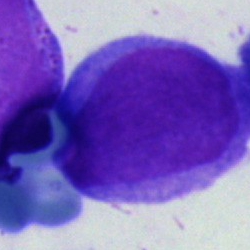

Morphological class = blast.